Bone marrow smear:
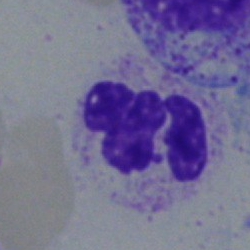 Specimen: bone marrow smear.
Classification: normoblast.
Lineage: erythroid.